Bone marrow smear. 40× objective, oil immersion
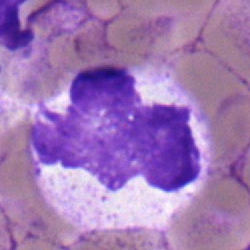Specimen: bone marrow smear.
Cell: band-form neutrophil.
Lineage: myeloid.